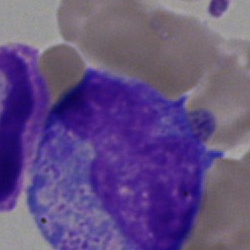The cell is promyelocyte.